Bone marrow aspirate smear. Cropped around one cell.
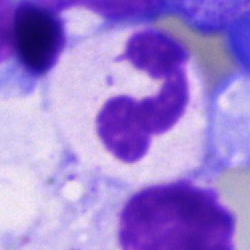
Q: What cell is this?
A: Neutrophil (segmented).